Cell of interest centered in the field. Peripheral blood film
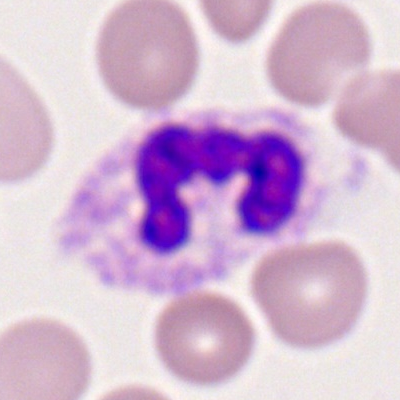
Morphology → segmented neutrophil.